Bone marrow aspirate smear.
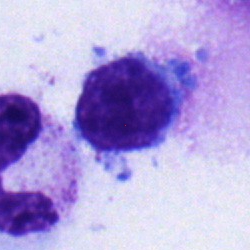Showing a lymphocyte.